250×250; bone marrow smear — 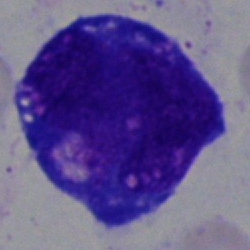

{"cell_type": "blast"}